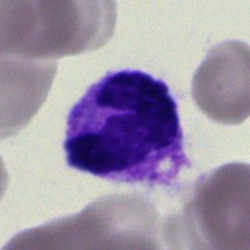
This is a segmented neutrophil.